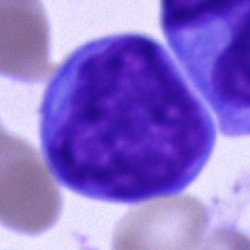
The cell shown is a blast.